Bone marrow smear.
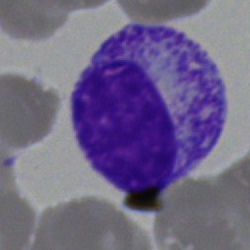A myelocyte.